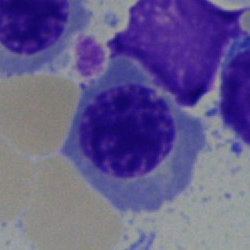 Bone marrow smear showing a nucleated red cell.